Bone marrow aspirate smear · field centered on one cell — 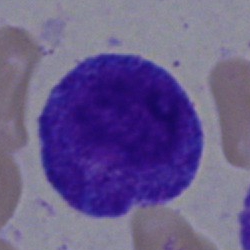Progranulocyte.